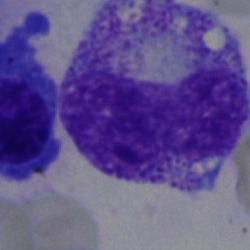

Morphological class: promyelocyte.